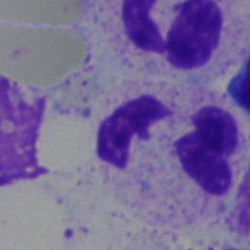
Cell type = segmented neutrophil.